250×250; brightfield microscopy, 40× oil immersion; bone marrow smear.
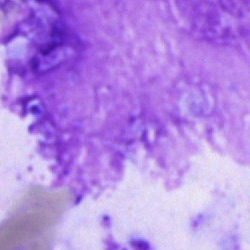

{"cell_type": "artifact"}